Bone marrow aspirate smear
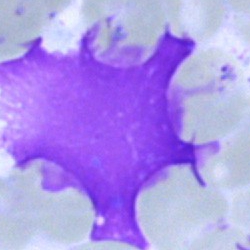
Showing an artifact.